Bone marrow aspirate smear:
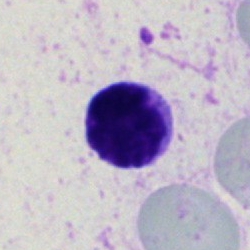 This is a lymphocyte.